Bone marrow aspirate smear: 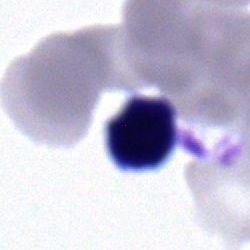 Showing a lymphocyte.